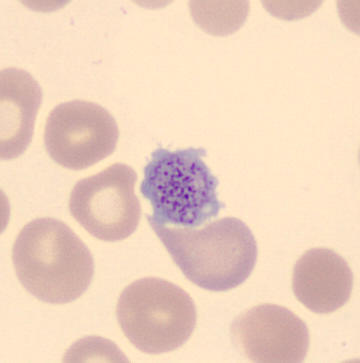Impression → platelet.

Peripheral blood smear · May-Grünwald-Giemsa-stained · CellaVision DM96 digital cell image.